Cell of interest centered in the field; peripheral blood smear; Romanowsky stain: 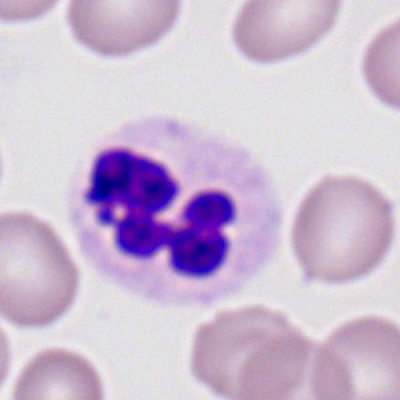Showing a segmented neutrophil.